Bone marrow smear. Cropped around one cell. May-Grünwald-Giemsa/Pappenheim stain:
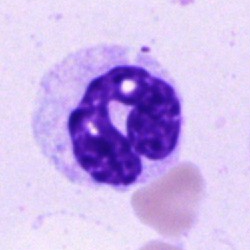Polymorphonuclear neutrophil.